Bone marrow smear.
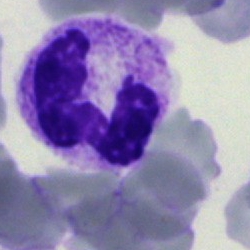
A segmented neutrophil.